Bone marrow smear; 40× objective, oil immersion:
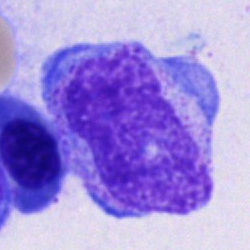

The cell shown is a promyelocyte.